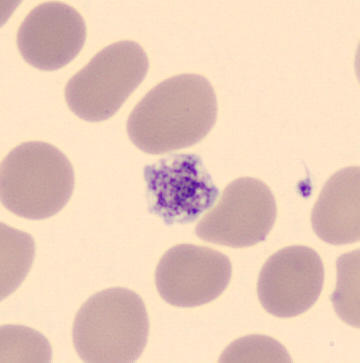
Q: What is this?
A: A platelet. Preparation: MGG-stained · peripheral blood film.